Bone marrow aspirate smear. May-Grünwald-Giemsa/Pappenheim stain:
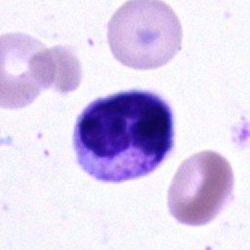
Q: What type of cell is this?
A: A neutrophil (segmented).